Brightfield microscopy, 40× oil immersion · bone marrow smear
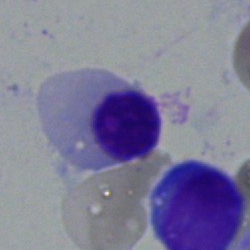Specimen: bone marrow smear.
Classification: nucleated red blood cell.